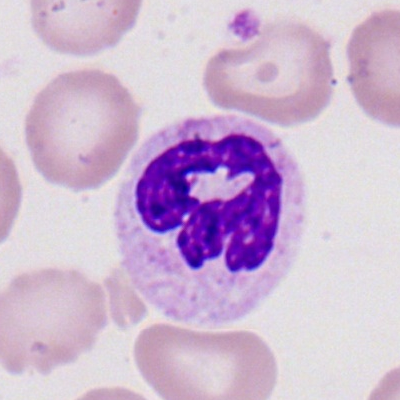
Morphology — segmented neutrophil.